Bone marrow aspirate smear:
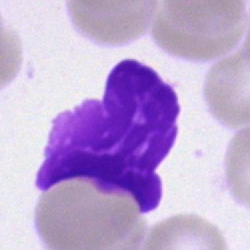
Impression → artifact.